Pappenheim-stained · bone marrow aspirate smear
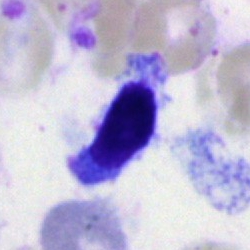Cell type = lymphocyte.